Bone marrow smear: 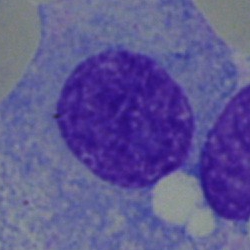
The cell type is plasmacyte.